Bone marrow smear; brightfield, 40× oil-immersion objective — 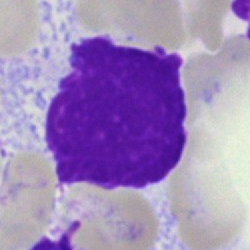

Q: What is shown here?
A: It is an artifact.